Bone marrow aspirate smear.
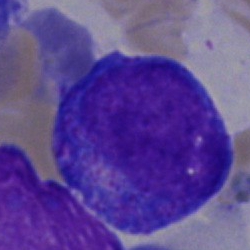This is a promyelocyte.